Bone marrow aspirate smear. Pappenheim-stained:
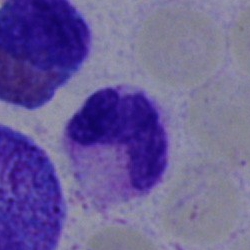 Morphological class: band neutrophil.